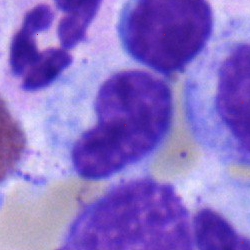
Q: Identify the cell.
A: This is a metamyelocyte.